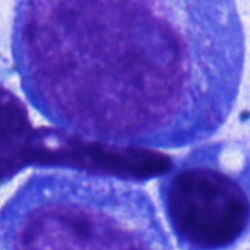

{"cell_type": "blast"}